40× objective, oil immersion; single-cell crop; bone marrow smear
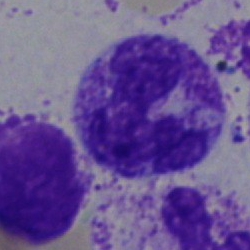{"cell_type": "neutrophil (segmented)", "lineage": "myeloid"}